Bone marrow aspirate smear: 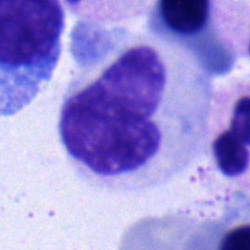
Cell — band neutrophil.